Bone marrow aspirate smear — 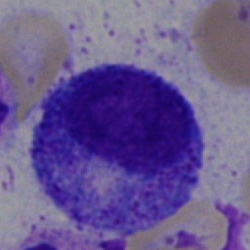 The classification is progranulocyte.